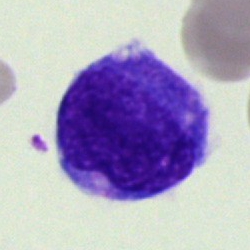Morphology → monocyte.